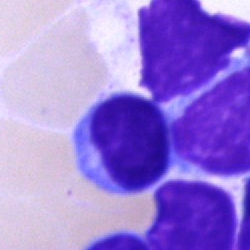 Specimen: bone marrow aspirate smear.
Cell type: lymphocyte.